Bone marrow aspirate smear
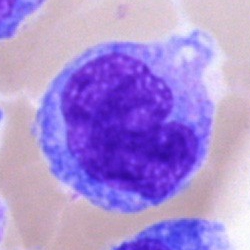

Cell type: monocyte.